Bone marrow aspirate smear; image size 250×250: 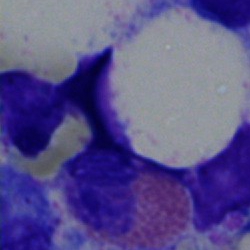

Cell at the center identified as an eosinophil.